Bone marrow smear · 250×250 px · May-Grünwald-Giemsa/Pappenheim stain:
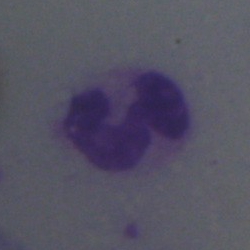

Specimen: bone marrow smear.
Classification: segmented neutrophil.
Lineage: myeloid.